MGG-stained; bone marrow aspirate smear; field centered on one cell.
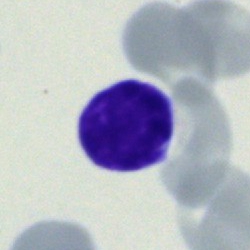
Cell type — lymphocyte.